Single-cell crop. Bone marrow aspirate smear
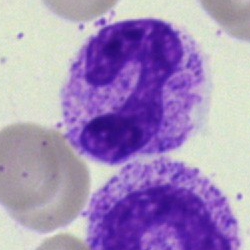
The classification is neutrophil (segmented).